MGG-stained · 40× oil immersion · bone marrow smear.
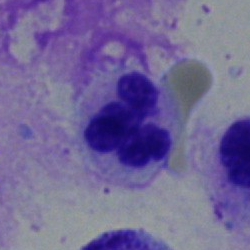Cell type: segmented neutrophil.